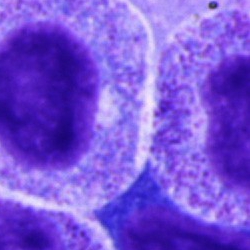Q: What is shown here?
A: Promyelocyte.